Brightfield microscopy, 40× oil immersion; 250×250 px; bone marrow aspirate smear:
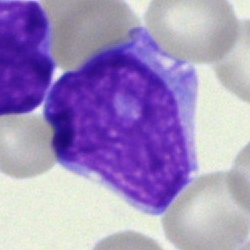Blast cell.